Bone marrow aspirate smear — 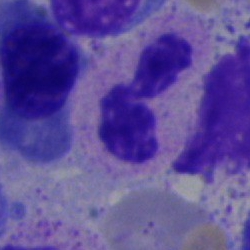Classification — segmented neutrophil.